Bone marrow aspirate smear.
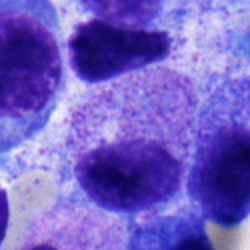

Morphology consistent with a myelocyte.